Bone marrow aspirate smear. Field centered on one cell
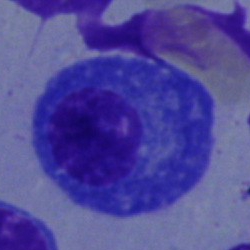A plasmacyte.